Bone marrow smear. May-Grünwald-Giemsa/Pappenheim stain — 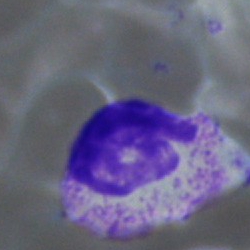
Impression → polymorphonuclear neutrophil.